May-Grünwald-Giemsa/Pappenheim stain; image size 250×250; bone marrow aspirate smear — 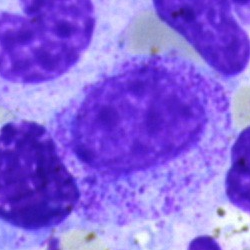 The cell is myelocyte.